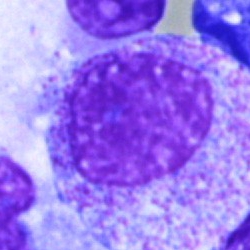
Myelocyte.